Bone marrow smear. May-Grünwald-Giemsa stain:
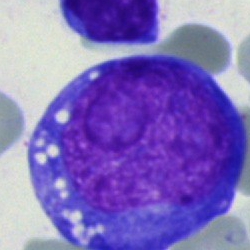Q: What cell is this?
A: It is a blast.